May-Grünwald-Giemsa/Pappenheim stain; bone marrow aspirate smear — 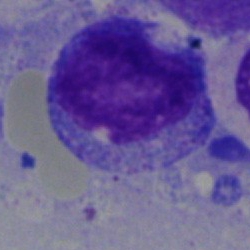

Cell type = unidentifiable cell.